Bone marrow smear
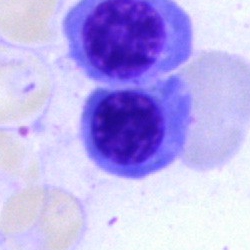 Morphology → erythroblast.